Bone marrow smear.
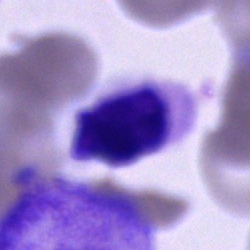

Cell type = unidentifiable cell.